Bone marrow smear · 250 by 250 pixels · brightfield, 40× oil-immersion objective
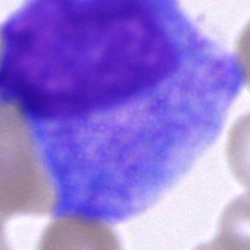

Cell = progranulocyte.